250×250; bone marrow aspirate smear; brightfield microscopy, 40× oil immersion:
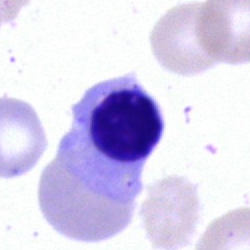 Q: Identify the cell.
A: An erythroblast.